Peripheral blood film.
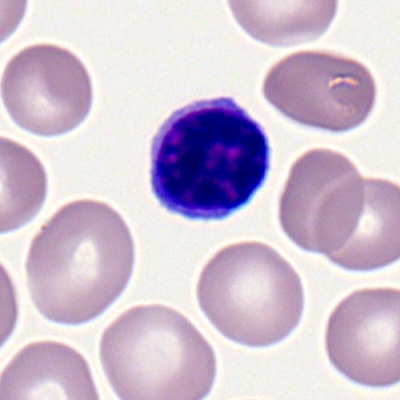Cell — typical lymphocyte.